Peripheral blood smear; image size 400×400: 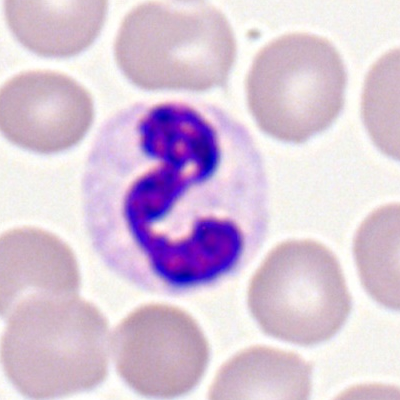
Q: Identify the cell.
A: It is a polymorphonuclear neutrophil.